Bone marrow aspirate smear:
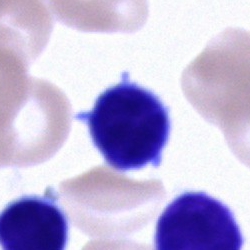
This is a lymphocyte.